Image size 250×250; bone marrow smear.
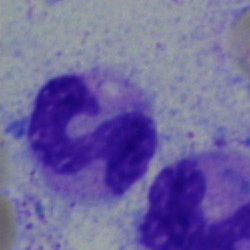 The cell shown is a band-form neutrophil.